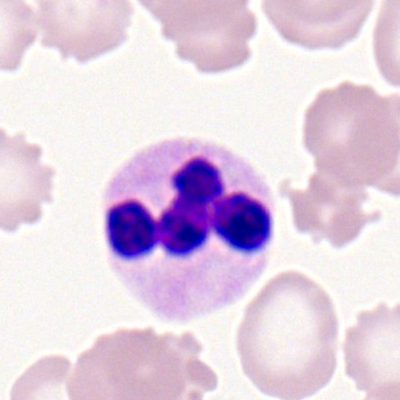
Morphological class: segmented neutrophil.